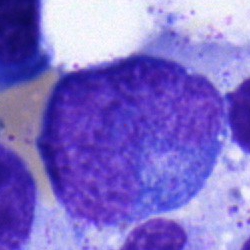 Bone marrow smear showing a promyelocyte.